Brightfield microscopy, 40× oil immersion; Pappenheim-stained; bone marrow smear — 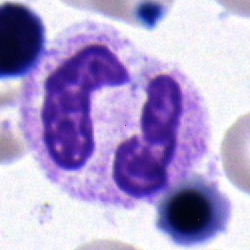 The cell is segmented neutrophil.